Bone marrow aspirate smear. Brightfield, 40× oil-immersion objective. May-Grünwald-Giemsa/Pappenheim stain.
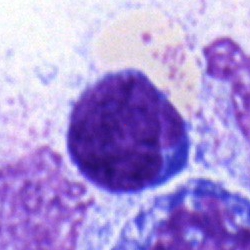

This is a lymphocyte.